Cell of interest centered in the field; bone marrow aspirate smear; Pappenheim-stained — 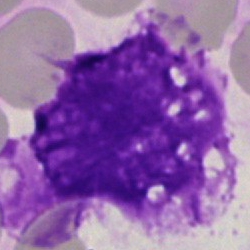
This is an artefact.